Bone marrow aspirate smear:
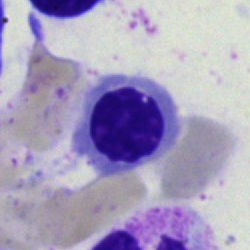Showing a normoblast.